Bone marrow smear
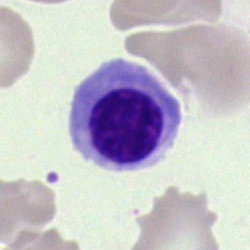

The morphological class is erythroblast.